Bone marrow aspirate smear · brightfield microscopy, 40× oil immersion — 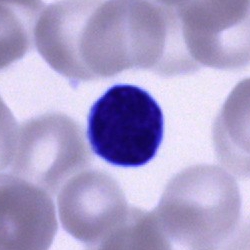 {"cell_type": "lymphocyte", "lineage": "lymphoid"}